Bone marrow smear. Pappenheim-stained.
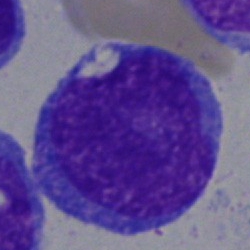
Promyelocyte.